Pappenheim-stained · bone marrow smear:
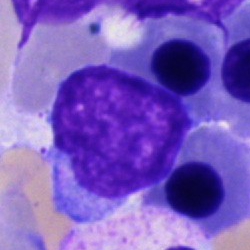
Impression — blast.